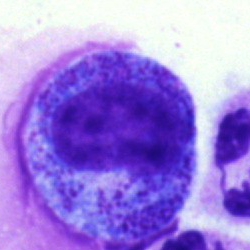 Q: What cell is this?
A: It is a progranulocyte.